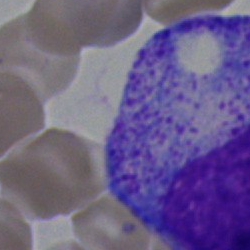

Specimen: bone marrow smear.
Classification: promyelocyte.
Lineage: myeloid.